May-Grünwald-Giemsa/Pappenheim stain · bone marrow smear · 40× oil immersion:
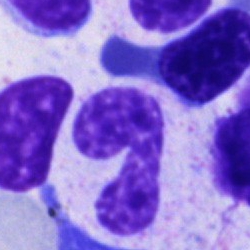

Specimen: bone marrow aspirate smear.
Morphological class: stab cell.
Lineage: myeloid.